Bone marrow aspirate smear:
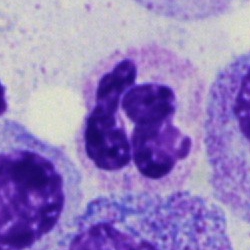 The morphological class is polymorphonuclear neutrophil.